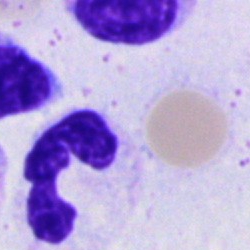
Q: What type of cell is this?
A: A neutrophil (segmented).